Image size 250×250. Bone marrow smear. 40× objective, oil immersion — 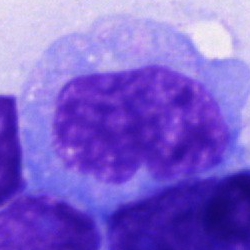 Showing a monocyte.